Bone marrow smear: 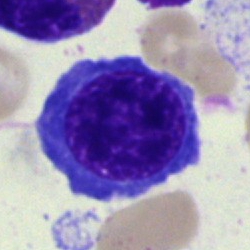

Showing a nucleated red cell.